Bone marrow smear
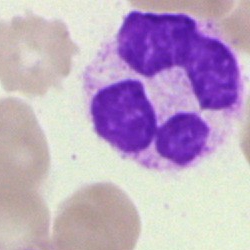

Cell type = segmented neutrophil.